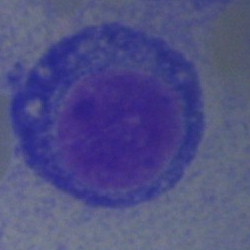 Q: What is the morphological classification of this cell?
A: It is a plasmacyte.